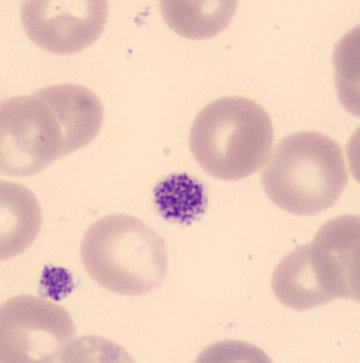Morphological class: platelet. Image: Peripheral blood smear.